Bone marrow aspirate smear
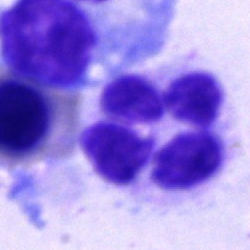
Q: What cell is this?
A: Segmented neutrophil.